Bone marrow aspirate smear:
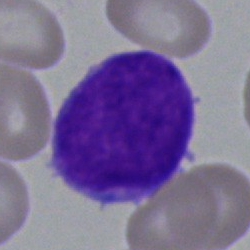Blast cell.